Bone marrow aspirate smear — 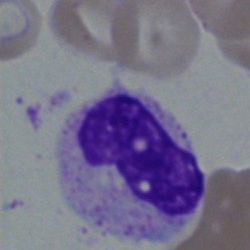

A metamyelocyte.